40× oil immersion · bone marrow aspirate smear: 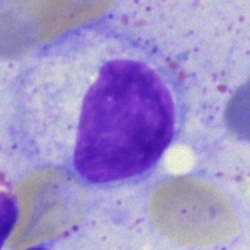 This is a monocyte.